Bone marrow aspirate smear; Pappenheim-stained: 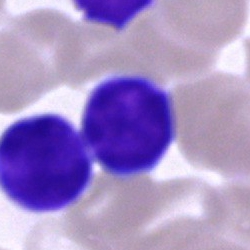
Cell at the center identified as a lymphocyte.